Bone marrow smear — 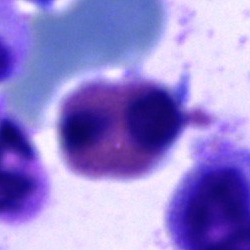
Cell: eosinophil.